Bone marrow smear.
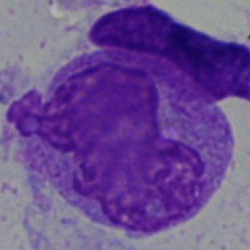Morphology consistent with a blast.